Bone marrow smear:
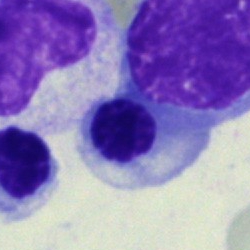
Q: What is shown here?
A: A nucleated red blood cell.